Bone marrow smear
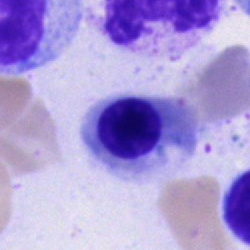 A nucleated red blood cell.